Bone marrow aspirate smear:
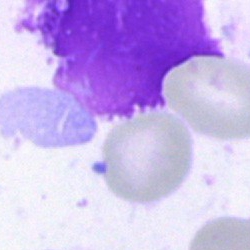
An artefact.